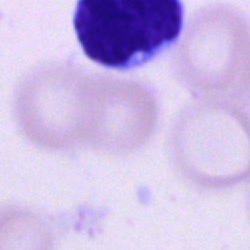

Morphology → unidentifiable cell.